Bone marrow smear
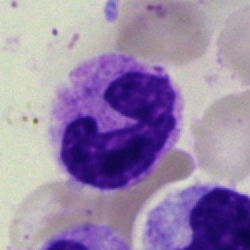 Specimen: bone marrow aspirate smear.
Cell type: band-form neutrophil.